Bone marrow aspirate smear: 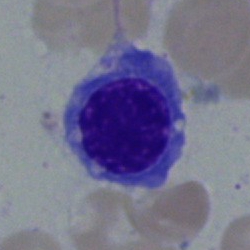
Morphology → erythroblast.